Bone marrow smear; 40× oil immersion:
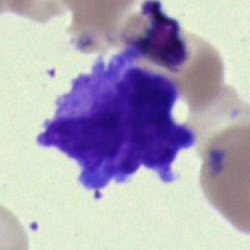 Q: What is shown here?
A: Progranulocyte.